Field centered on one cell; brightfield, 40× oil-immersion objective; bone marrow aspirate smear — 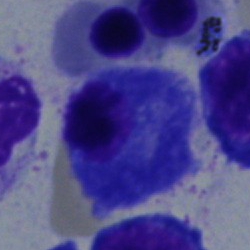

Specimen: bone marrow smear.
Cell: plasma cell.
Lineage: lymphoid.